Bone marrow smear.
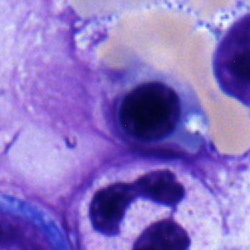

Q: What is the morphological classification of this cell?
A: A normoblast.